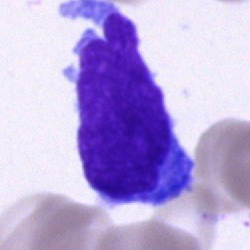Q: What type of cell is this?
A: A lymphocyte.